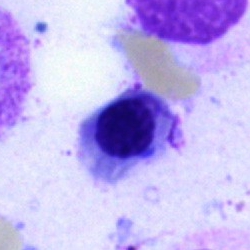

Specimen: bone marrow aspirate smear.
Morphological class: nucleated red blood cell.
Lineage: erythroid.